Field centered on one cell · bone marrow aspirate smear
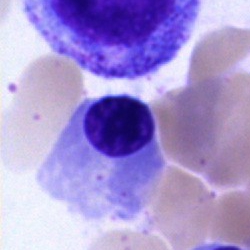Cell type — normoblast.